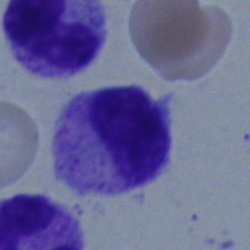
Specimen: bone marrow aspirate smear.
Cell type: metamyelocyte.
Lineage: myeloid.